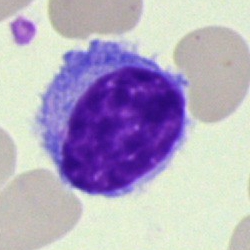Cell at the center identified as a lymphocyte.